Bone marrow smear
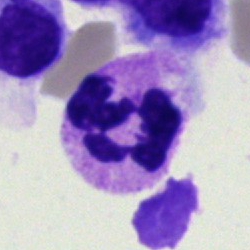 Cell type = segmented neutrophil.